Bone marrow smear · May-Grünwald-Giemsa/Pappenheim stain.
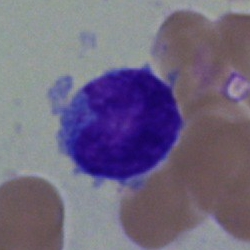
The cell shown is a lymphocyte.